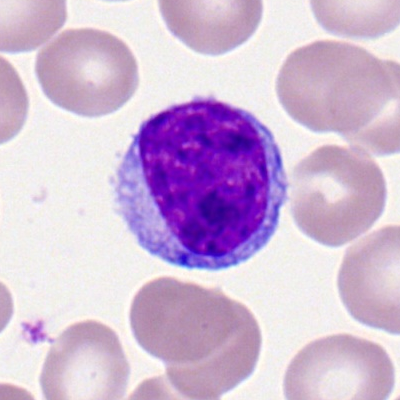Specimen: peripheral blood film.
Classification: typical lymphocyte.
Lineage: lymphoid.